M8 digital microscope (Precipoint), 100× oil immersion · peripheral blood smear · Romanowsky-type stain.
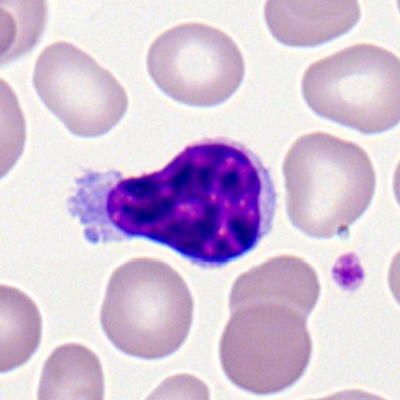
Q: Which cell type is shown here?
A: This is a typical lymphocyte.